Bone marrow aspirate smear
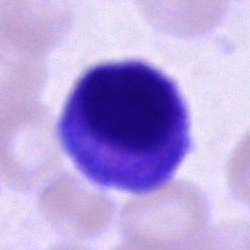Classification — unidentifiable cell.